Bone marrow smear — 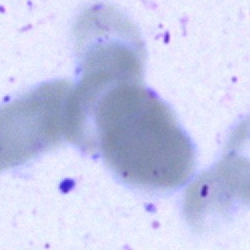 Q: What is shown here?
A: It is an artifact.